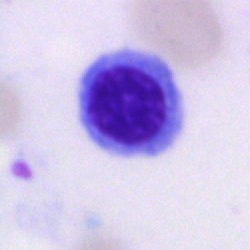

Q: What cell is this?
A: A nucleated red blood cell.